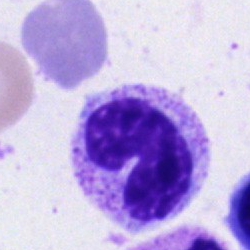

Morphology — metamyelocyte.